Bone marrow smear; 250×250 px:
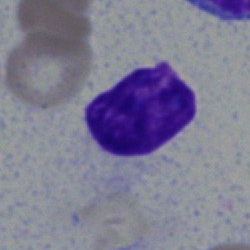A lymphocyte.